Peripheral blood smear.
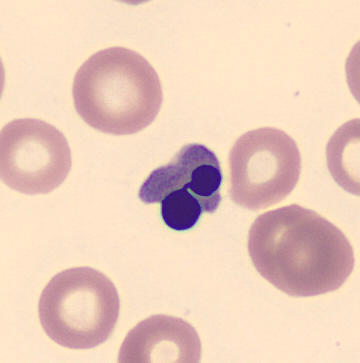
Q: What is this?
A: Nucleated red blood cell.